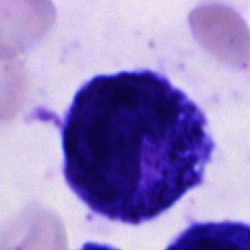
The cell type is unidentifiable cell.